Bone marrow smear: 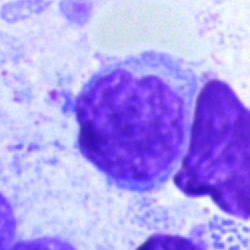 Q: What is shown here?
A: It is an artefact.